Bone marrow smear: 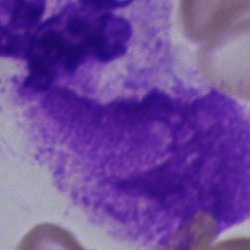
Cell at the center identified as an artefact.